Bone marrow aspirate smear · field centered on one cell
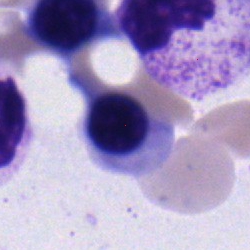
Cell type — normoblast.